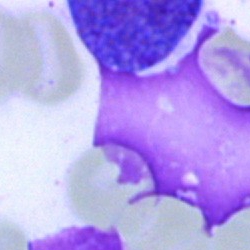Single-cell crop from a bone marrow smear: artefact.